Bone marrow smear. Brightfield, 40× oil-immersion objective.
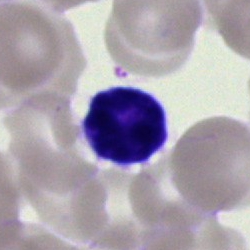Specimen: bone marrow smear.
Cell: lymphocyte.
Lineage: lymphoid.